Bone marrow aspirate smear
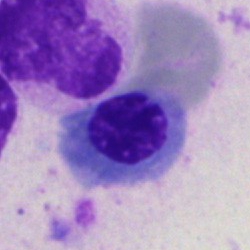

Classification: nucleated red blood cell.